Brightfield microscopy, 40× oil immersion. Pappenheim-stained. Bone marrow smear.
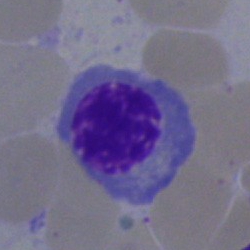
Q: Identify the cell.
A: Normoblast.